Bone marrow aspirate smear. 250×250
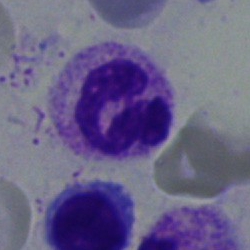 Impression → polymorphonuclear neutrophil.